Bone marrow smear — 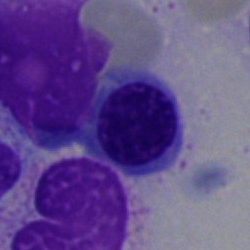 Q: What type of cell is this?
A: This is an erythroblast.